Brightfield microscopy, 40× oil immersion. Bone marrow aspirate smear — 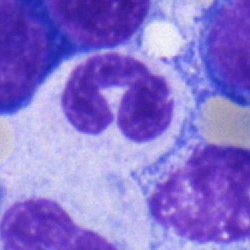Cell type — band-form neutrophil.